Bone marrow smear; 250 by 250 pixels: 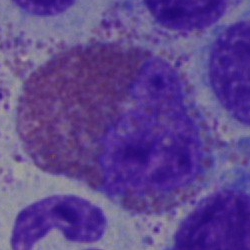 Q: What type of cell is this?
A: This is an eosinophil.